Bone marrow aspirate smear:
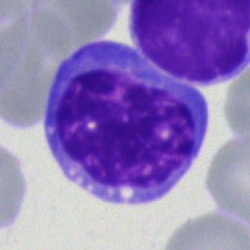Morphology consistent with a normoblast.